Bone marrow smear; brightfield microscopy, 40× oil immersion: 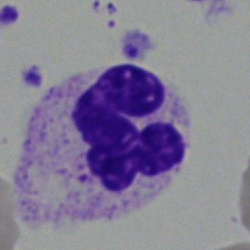Q: What is the morphological classification of this cell?
A: It is a polymorphonuclear neutrophil.